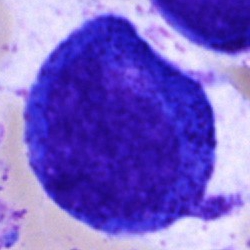

Classification: progranulocyte.